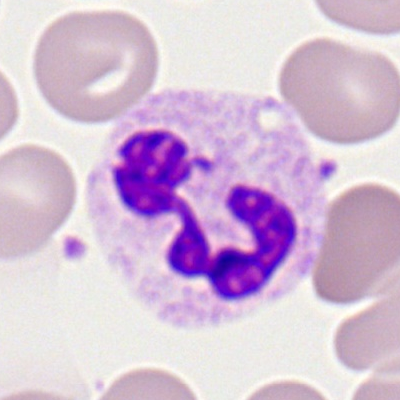
Morphological class = polymorphonuclear neutrophil.